Bone marrow aspirate smear
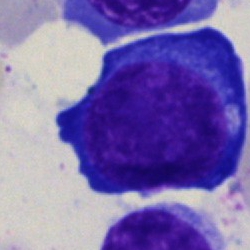
Proerythroblast.